Bone marrow smear · 40× oil immersion
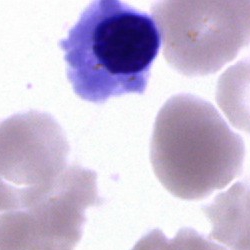

Morphological class: nucleated red blood cell.